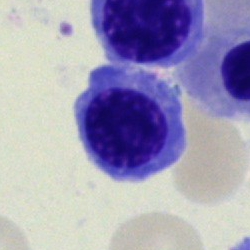

The cell type is nucleated red cell.